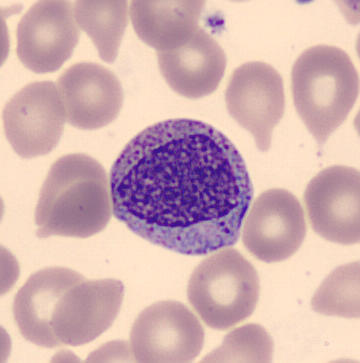 Specimen: peripheral blood smear.
Classification: myelocyte.
Lineage: myeloid.